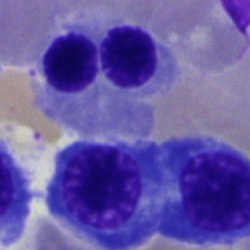
Impression → nucleated red cell.